Bone marrow aspirate smear — 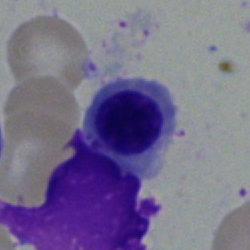
Cell type: nucleated red blood cell.